Bone marrow smear; image size 250×250; field centered on one cell — 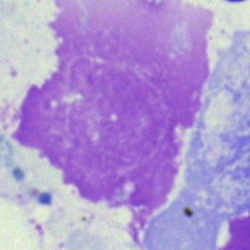
The morphological class is artifact.